Peripheral blood film
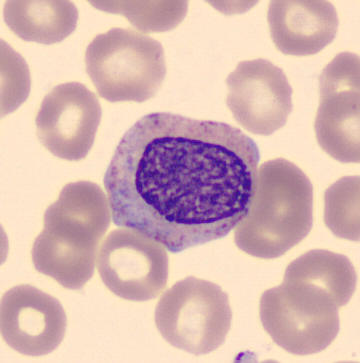

Cell at the center identified as a myelocyte.